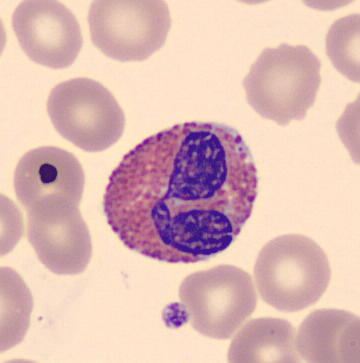

Q: Which cell type is shown here?
A: It is an eosinophilic granulocyte.
Preparation: Peripheral blood smear.